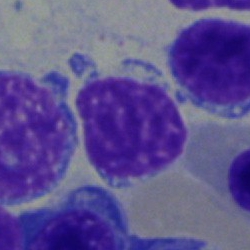

This is a lymphocyte.